Peripheral blood film.
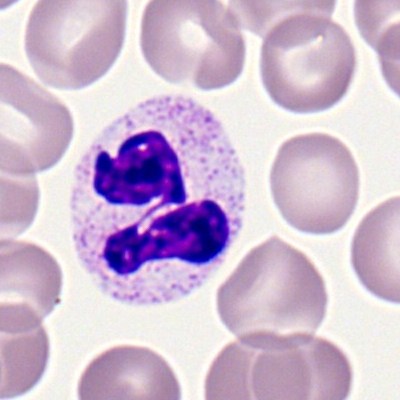 Morphology — segmented neutrophil.